Bone marrow aspirate smear — 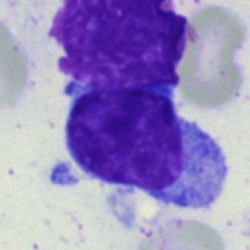

Cell at the center identified as a lymphocyte.